Bone marrow aspirate smear: 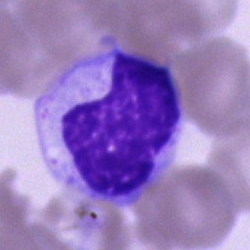
Q: Identify the cell.
A: An unidentifiable cell.